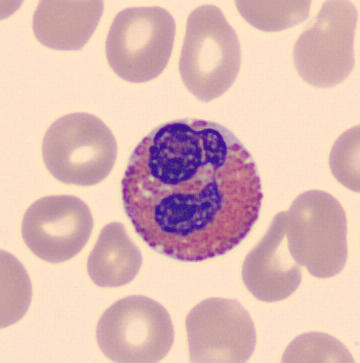
Preparation: Peripheral blood film. Cell at the center identified as an eosinophilic granulocyte.